Bone marrow smear: 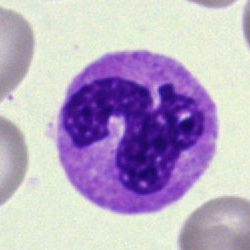 This is a neutrophil (segmented).